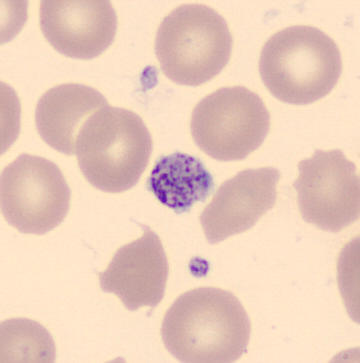The classification is platelet (thrombocyte).